Bone marrow aspirate smear.
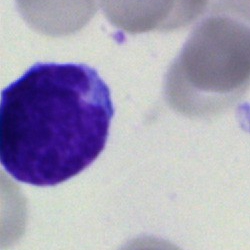
The cell shown is a blast.